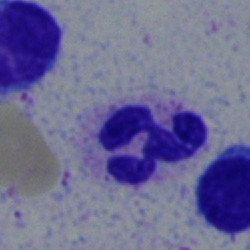 Impression — segmented neutrophil.